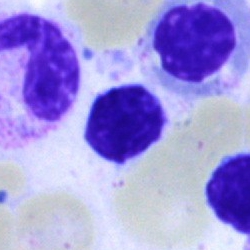 Specimen: bone marrow smear.
Classification: lymphocyte.
Lineage: lymphoid.